Peripheral blood film:
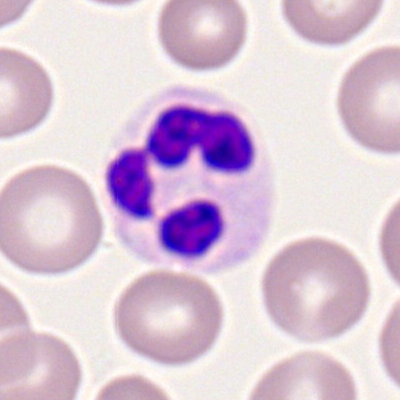

The cell shown is a segmented neutrophil.